Brightfield, 40× oil-immersion objective; 250 by 250 pixels; bone marrow smear — 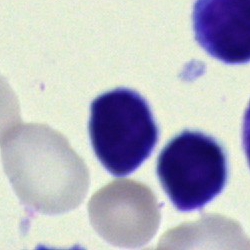Morphology — lymphocyte.